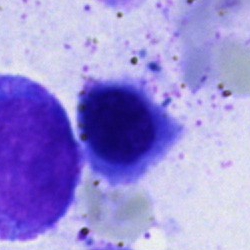

A normoblast.